Image size 250×250 · bone marrow aspirate smear: 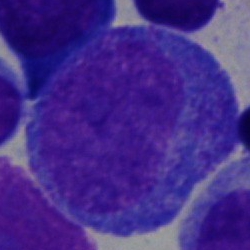Specimen: bone marrow aspirate smear.
Cell type: progranulocyte.
Lineage: myeloid.